Bone marrow aspirate smear
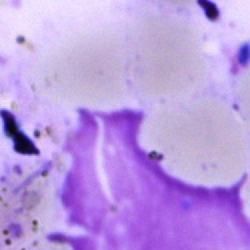
Q: What is shown here?
A: Artifact.